Cropped around one cell. Bone marrow aspirate smear: 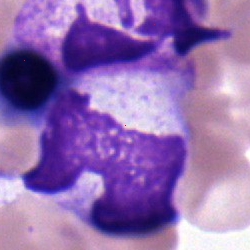
Cell type = segmented neutrophil.